Bone marrow smear — 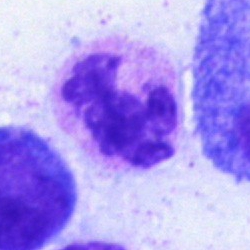 Cell type — polymorphonuclear neutrophil.